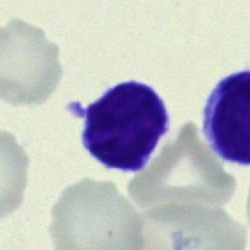 Bone marrow smear showing a lymphocyte.